Bone marrow aspirate smear:
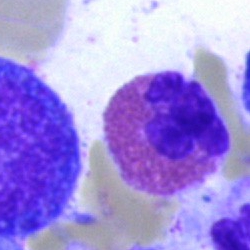
Cell type = eosinophil.